May-Grünwald-Giemsa/Pappenheim stain; image size 250×250; bone marrow aspirate smear.
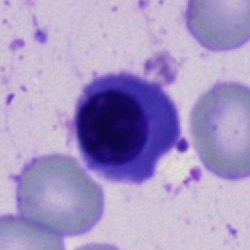The classification is erythroblast.